Single-cell crop. Bone marrow smear
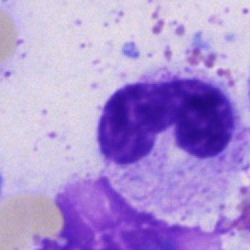
The cell shown is a band neutrophil.